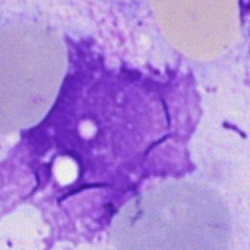 The classification is artifact.